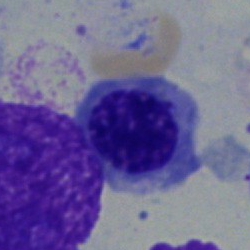
Single-cell crop from a bone marrow smear: nucleated red cell.